Peripheral blood film. Image size 400×400. Field centered on one cell: 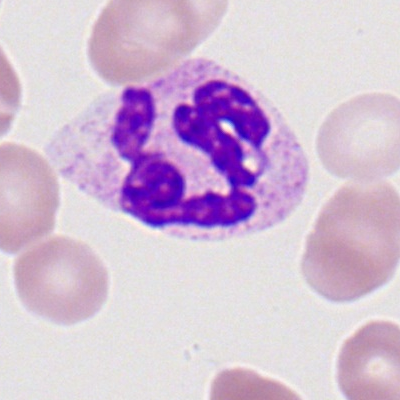 The cell is neutrophil (segmented).